Bone marrow smear
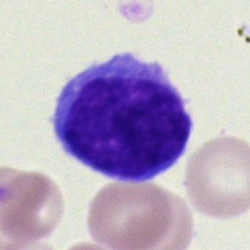
Specimen: bone marrow aspirate smear.
Classification: lymphocyte.